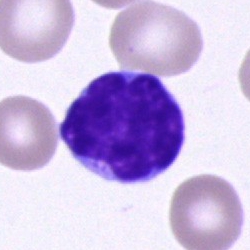 The classification is lymphocyte.